Bone marrow aspirate smear.
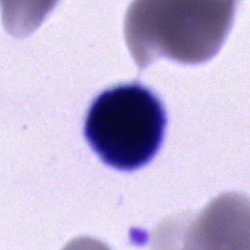 Q: What is the morphological classification of this cell?
A: Unidentifiable cell.